Bone marrow smear — 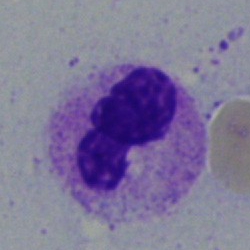
Morphology — segmented neutrophil.